Bone marrow smear
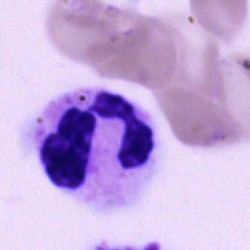
Impression → neutrophil (segmented).